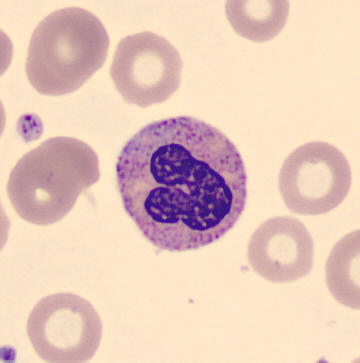The cell shown is a band neutrophil.